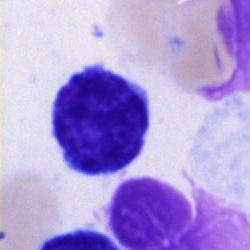

Bone marrow smear showing a lymphocyte.